Bone marrow smear — 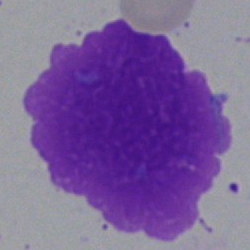Morphology consistent with an artefact.